Bone marrow aspirate smear:
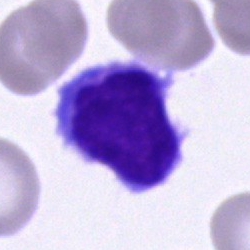
Impression → lymphocyte.